250×250 px. Brightfield, 40× oil-immersion objective. Bone marrow smear: 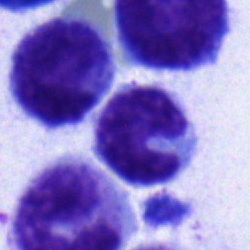
Cell type — monocyte.